Peripheral blood smear — 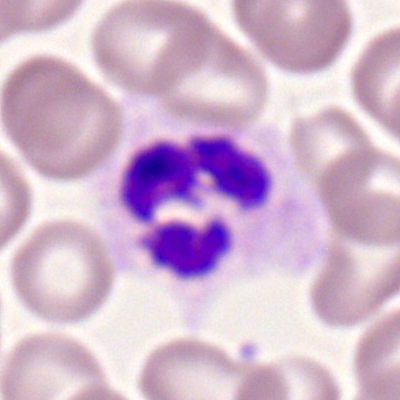{"cell_type": "polymorphonuclear neutrophil", "lineage": "myeloid"}